Bone marrow smear:
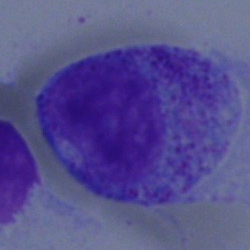 {"cell_type": "myelocyte", "lineage": "myeloid"}